Peripheral blood film — 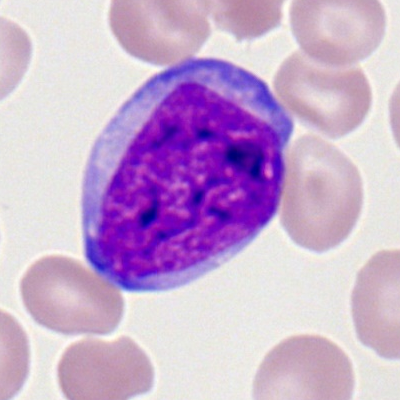The cell shown is a myeloid blast.